Bone marrow aspirate smear.
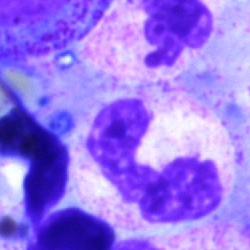

Showing a neutrophil (segmented).